Pappenheim-stained · single-cell crop · bone marrow smear
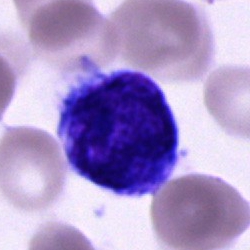

The morphological class is blast.